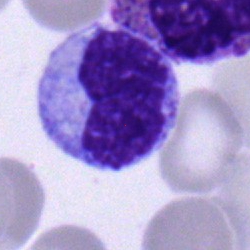
Morphology consistent with a metamyelocyte.